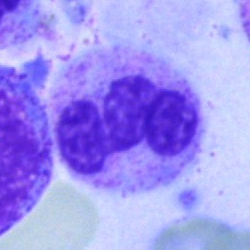 This is a neutrophil (segmented).